Bone marrow smear. Image size 250×250.
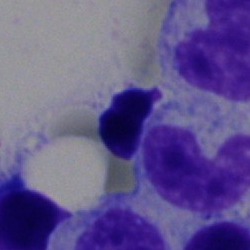
Q: What cell is this?
A: Unidentifiable cell.